Bone marrow smear; 40× objective, oil immersion — 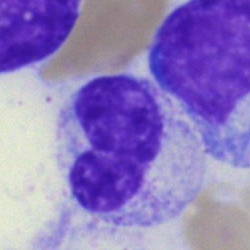 The cell type is myelocyte.